Bone marrow aspirate smear · May-Grünwald-Giemsa/Pappenheim stain: 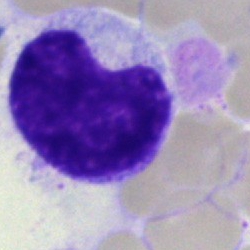 Specimen: bone marrow aspirate smear.
Cell type: metamyelocyte.